May-Grünwald-Giemsa stain · bone marrow smear:
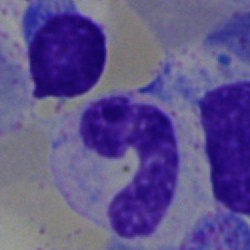 Neutrophil (band).